250 by 250 pixels · bone marrow aspirate smear · May-Grünwald-Giemsa stain.
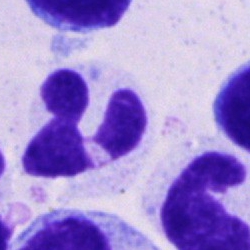Morphology consistent with a segmented neutrophil.